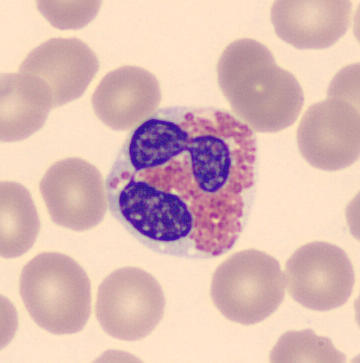

Q: Identify the cell.
A: This is an eosinophilic granulocyte.

Image: Field centered on one cell; peripheral blood smear.